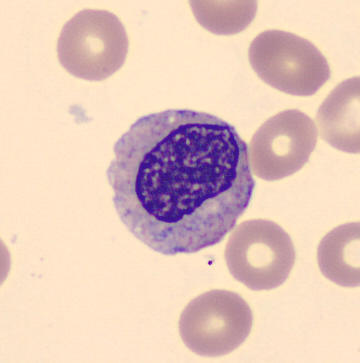 The cell shown is a metamyelocyte.
May-Grünwald-Giemsa-stained. Peripheral blood smear. 360 by 363 pixels.